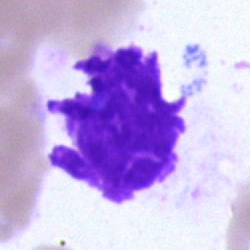Impression → artefact.